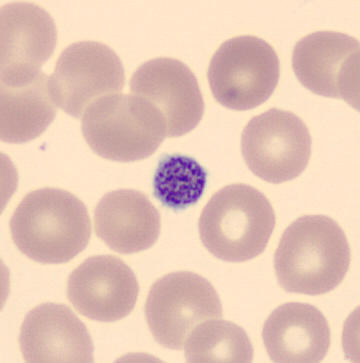CellaVision DM96.
Specimen: peripheral blood film.
Morphological class: thrombocyte.